Bone marrow aspirate smear.
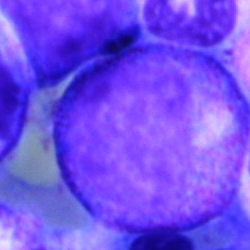This is a myelocyte.